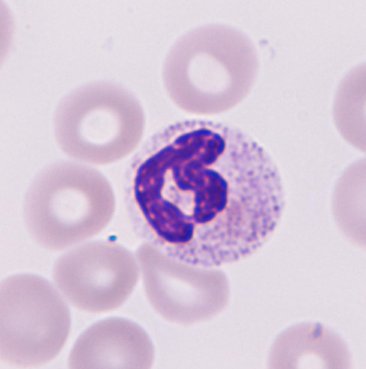
Q: Identify the cell.
A: It is a neutrophil granulocyte.
Peripheral blood film; 366 by 369 pixels.